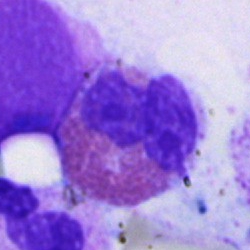Bone marrow aspirate smear, cell at the center — eosinophil.